Bone marrow aspirate smear — 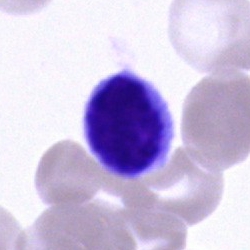 Morphological class: lymphocyte.